Bone marrow aspirate smear — 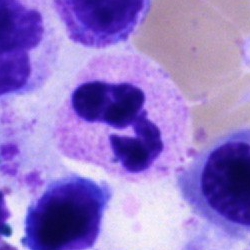A polymorphonuclear neutrophil.